May-Grünwald-Giemsa/Pappenheim stain; bone marrow smear; 250×250.
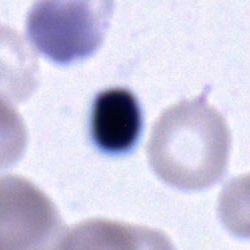Cell at the center identified as a lymphocyte.